Pappenheim-stained; bone marrow aspirate smear: 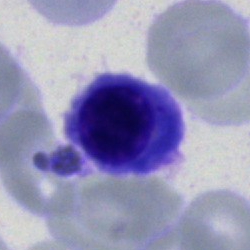Morphological class: nucleated red blood cell.